100× objective, oil immersion. Peripheral blood film. Romanowsky-stained.
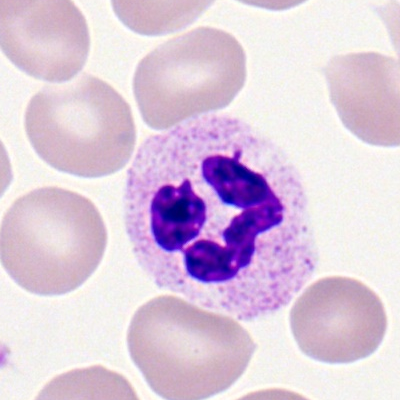 The morphological class is polymorphonuclear neutrophil.